Bone marrow aspirate smear
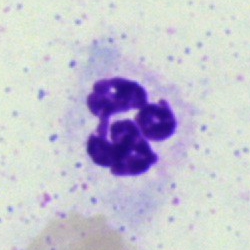

{"cell_type": "segmented neutrophil", "lineage": "myeloid"}